Bone marrow smear
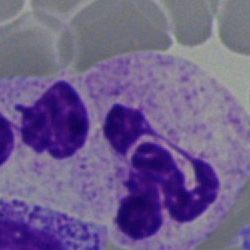
Cell type: neutrophil (segmented).